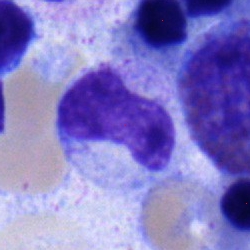 Morphological class — band neutrophil.